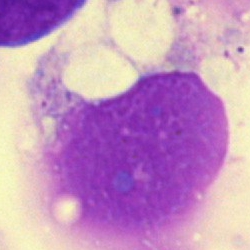 This is an artefact.